Bone marrow aspirate smear — 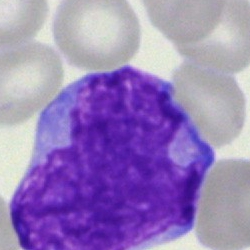
Impression — blast.